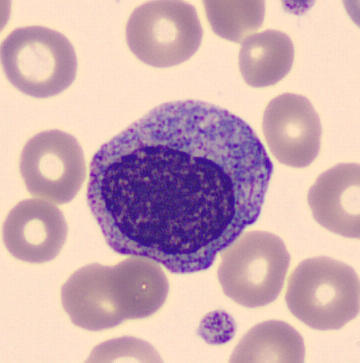 Q: What is this?
A: A promyelocyte.
Peripheral blood film; image size 360×363; MGG stain.